Brightfield microscopy, 40× oil immersion; bone marrow aspirate smear:
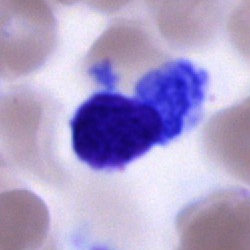

This is an unidentifiable cell.